Bone marrow aspirate smear — 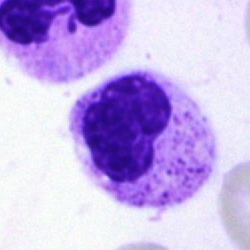 Impression → metamyelocyte.